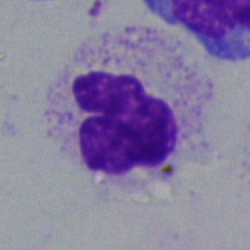
The cell is neutrophil (segmented).